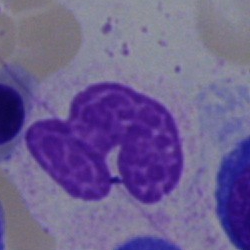Specimen: bone marrow smear.
Cell: band neutrophil.
Lineage: myeloid.